Bone marrow aspirate smear · 250×250 px · May-Grünwald-Giemsa/Pappenheim stain: 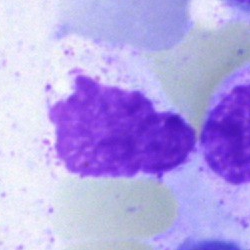Morphological class — artifact.